Cell of interest centered in the field. Peripheral blood film.
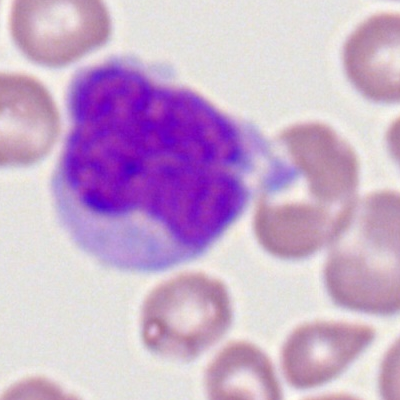Q: Identify the cell.
A: It is a monocyte.